Bone marrow smear: 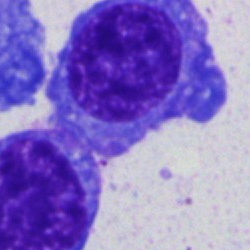 Cell type — plasma cell.